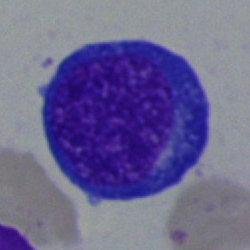
{"cell_type": "nucleated red blood cell"}